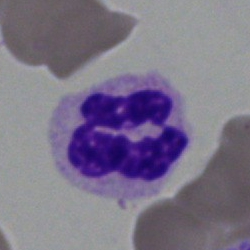
Segmented neutrophil.